Bone marrow smear
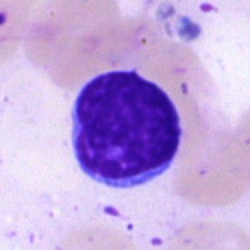

The morphological class is lymphocyte.